Bone marrow aspirate smear · image size 250×250
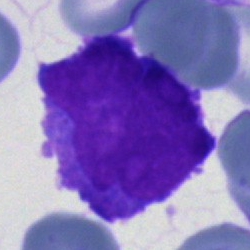

Classification — blast.